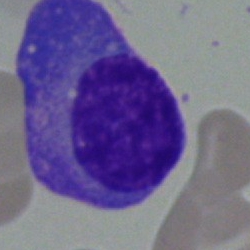
Impression → plasma cell.